Bone marrow smear. 40× oil immersion. May-Grünwald-Giemsa/Pappenheim stain.
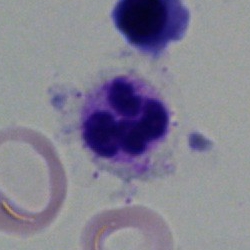

The classification is polymorphonuclear neutrophil.